Bone marrow smear
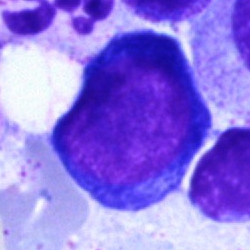The cell shown is a normoblast.